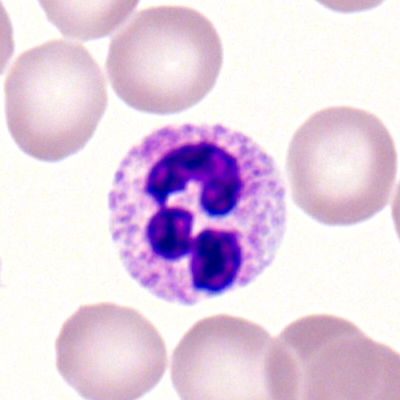 Cell at the center identified as a polymorphonuclear neutrophil.